Bone marrow smear:
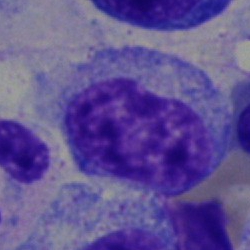Q: What is the morphological classification of this cell?
A: This is a metamyelocyte.